Bone marrow aspirate smear; May-Grünwald-Giemsa stain; brightfield, 40× oil-immersion objective.
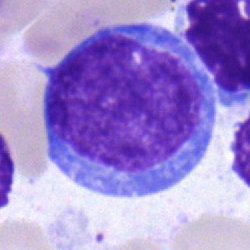Classification: blast.